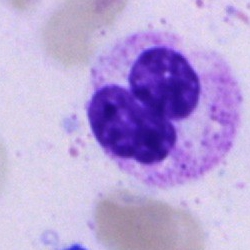

The morphological class is neutrophil (segmented).